Bone marrow aspirate smear.
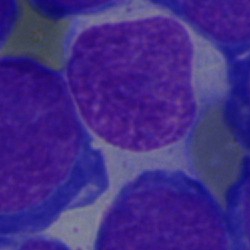
The cell shown is a blast.